Peripheral blood film.
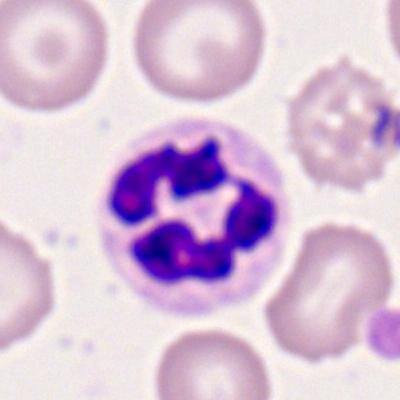
Morphology consistent with a neutrophil (segmented).